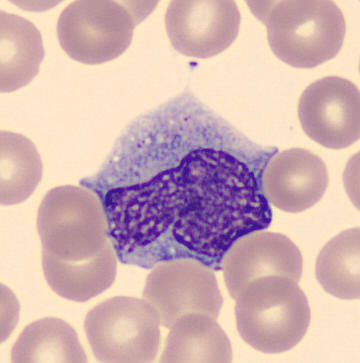

Acquisition: Peripheral blood smear.

Q: What is the morphological classification of this cell?
A: This is a monocyte.